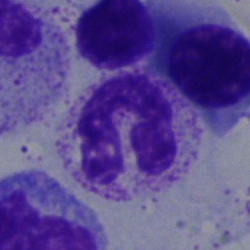

Q: What is shown here?
A: It is a neutrophil (segmented).